Cropped around one cell · 40× oil immersion · bone marrow aspirate smear.
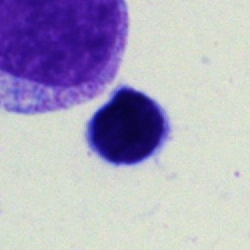Q: What is the morphological classification of this cell?
A: A lymphocyte.